Bone marrow smear:
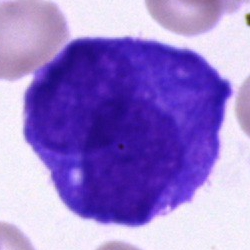

Morphological class = unidentifiable cell.